Bone marrow smear
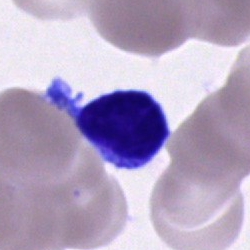Cell type — lymphocyte.